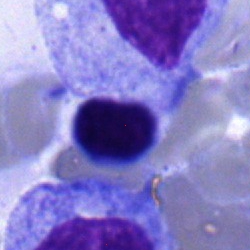

Morphological class: lymphocyte.